MGG-stained · bone marrow aspirate smear — 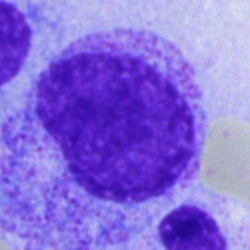 The cell type is myelocyte.